Bone marrow aspirate smear:
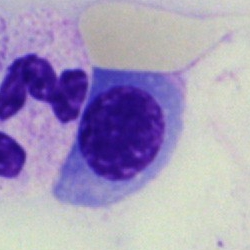Cell = normoblast.